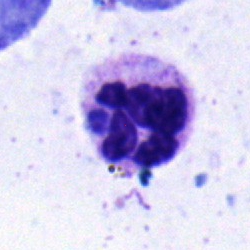Morphology — polymorphonuclear neutrophil.